Bone marrow aspirate smear: 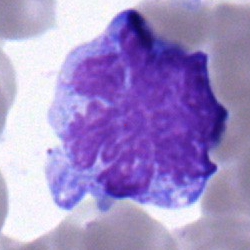
Cell — blast cell.